Bone marrow aspirate smear; image size 250×250:
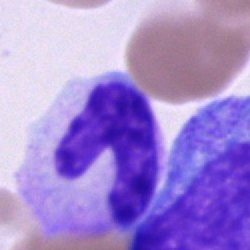

The cell shown is a neutrophil (band).